Bone marrow smear: 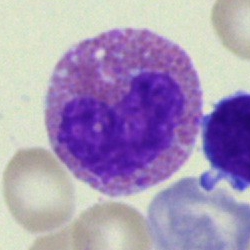
Morphology consistent with an eosinophil.